Peripheral blood smear: 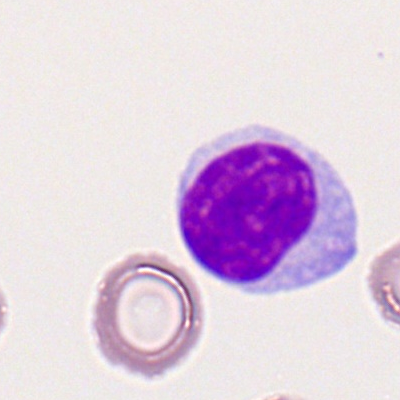 Morphology consistent with a lymphocyte.